Bone marrow smear. 250 by 250 pixels. Cropped around one cell — 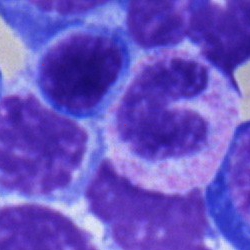 {"cell_type": "stab cell", "lineage": "myeloid"}